Peripheral blood film
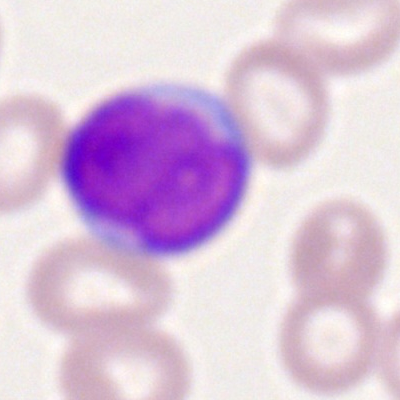
This is a myeloid blast.